Single-cell crop; bone marrow aspirate smear; MGG-stained
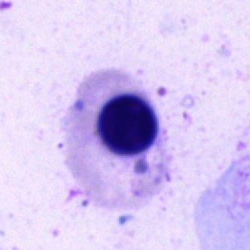 Cell at the center identified as an erythroblast.